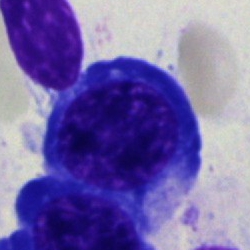

This is a normoblast.